Image size 250×250; bone marrow smear
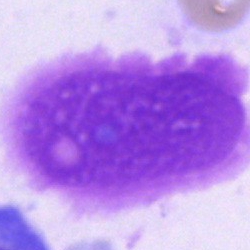

Q: What is shown here?
A: An artifact.